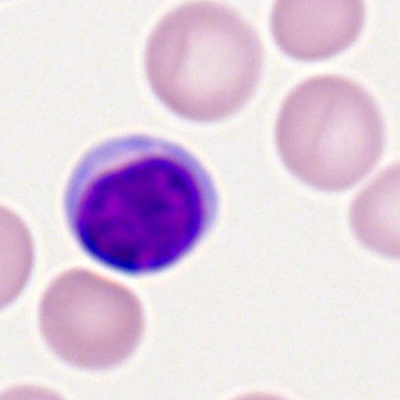 Q: What is shown here?
A: This is a typical lymphocyte.